Bone marrow aspirate smear: 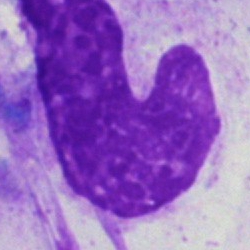
Showing an artefact.